Bone marrow aspirate smear. 40× oil immersion:
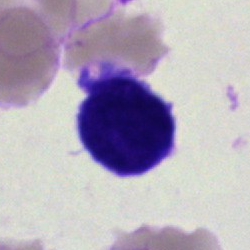The cell is artefact.